40× objective, oil immersion; bone marrow aspirate smear
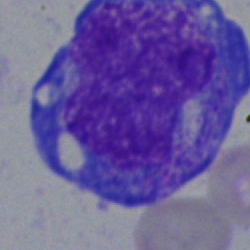Cell at the center identified as a blast.